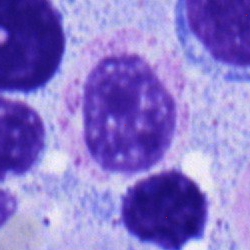
Specimen: bone marrow smear.
Cell type: myelocyte.